Bone marrow aspirate smear · brightfield microscopy, 40× oil immersion · field centered on one cell: 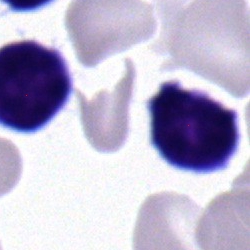
The cell type is lymphocyte.